250×250. Bone marrow smear. Field centered on one cell — 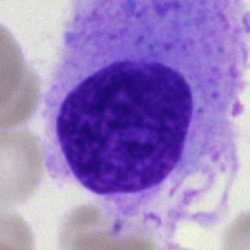

The cell shown is an artefact.